Bone marrow smear; brightfield, 40× oil-immersion objective; cropped around one cell.
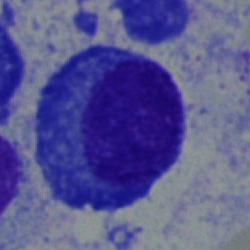 Cell — plasma cell.